Bone marrow smear. Cropped around one cell. 250×250 px — 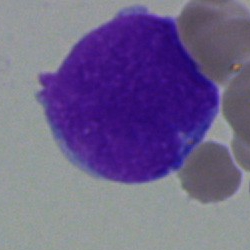 A blast cell.